Bone marrow aspirate smear.
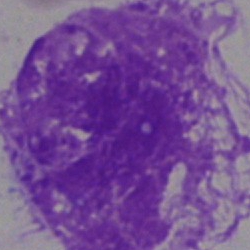Specimen: bone marrow aspirate smear.
Morphological class: artifact.